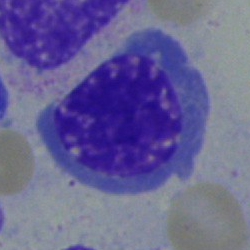Showing an erythroblast.